40× objective, oil immersion · bone marrow smear — 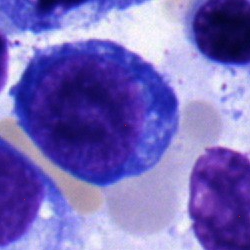
Classification — erythroblast.